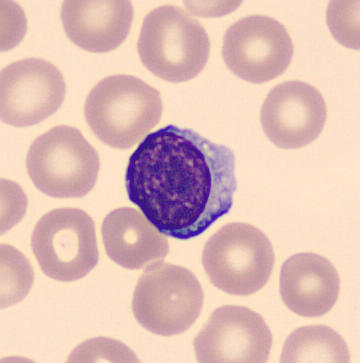

The classification is lymphocyte.